Bone marrow aspirate smear: 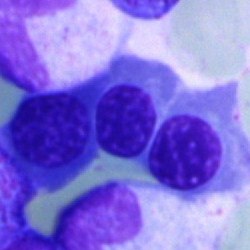

Morphological class: normoblast.